Bone marrow aspirate smear: 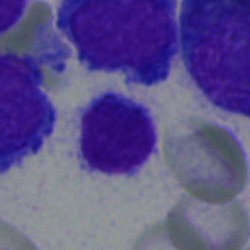
Classification: lymphocyte.